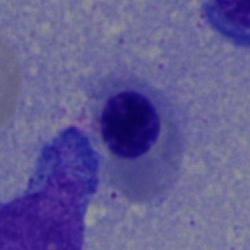
Q: Which cell type is shown here?
A: Normoblast.